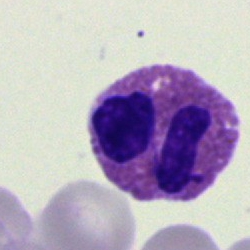 The morphological class is eosinophil.